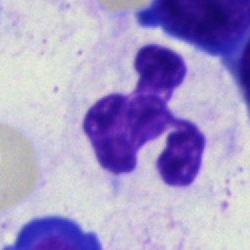
A neutrophil (segmented) on a bone marrow smear.